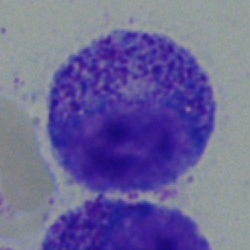

Classification — progranulocyte.